Bone marrow aspirate smear · May-Grünwald-Giemsa stain.
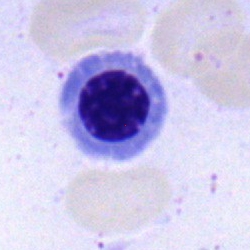

Morphological class — nucleated red blood cell.